250×250 px; bone marrow aspirate smear; cropped around one cell:
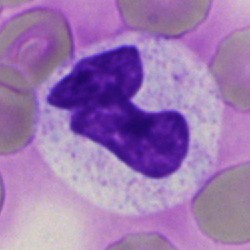 The cell is neutrophil (segmented).